Bone marrow smear: 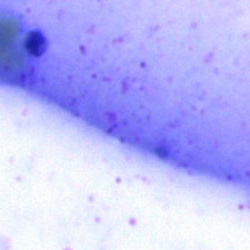 Specimen: bone marrow smear.
Cell type: artifact.